Bone marrow smear:
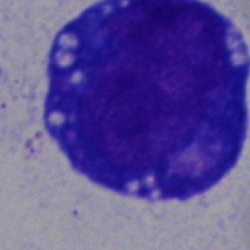

Impression → blast.